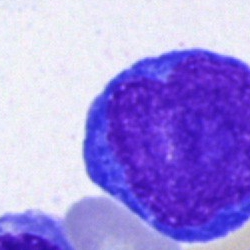
Bone marrow smear showing a proerythroblast.